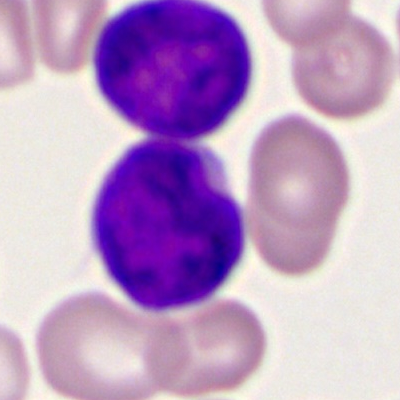

Morphology → myeloblast.